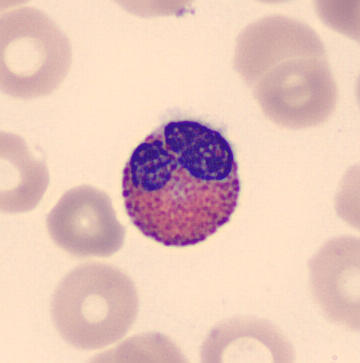Preparation: Peripheral blood smear. Eosinophil.